Bone marrow smear; 40× objective, oil immersion — 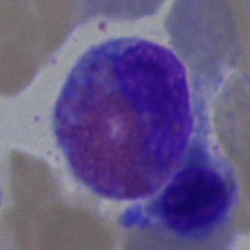Q: Identify the cell.
A: Eosinophil.